Bone marrow smear:
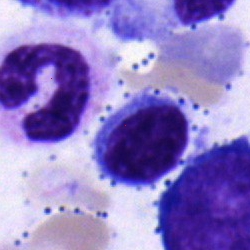 Q: What is the morphological classification of this cell?
A: This is a lymphocyte.